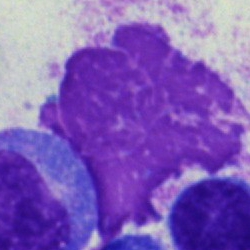Specimen: bone marrow smear.
Classification: artifact.